Bone marrow smear; MGG-stained; cell of interest centered in the field: 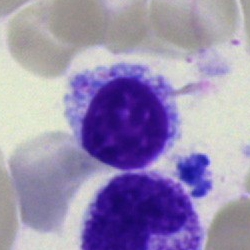

Classification: unidentifiable cell.